Peripheral blood film:
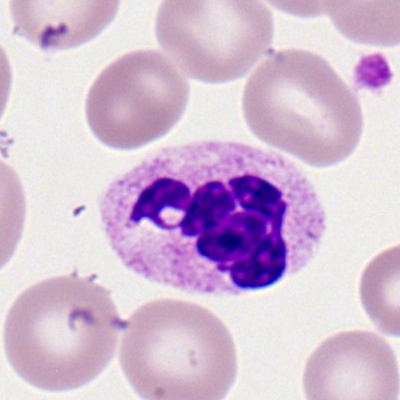

The cell shown is a segmented neutrophil.